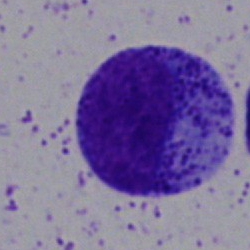
Q: What is the morphological classification of this cell?
A: A promyelocyte.